40× objective, oil immersion; bone marrow aspirate smear; May-Grünwald-Giemsa stain — 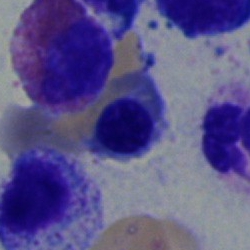
{"cell_type": "erythroblast"}